Bone marrow aspirate smear; May-Grünwald-Giemsa/Pappenheim stain: 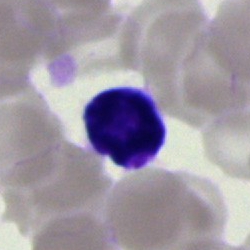Morphology — lymphocyte.